Bone marrow aspirate smear
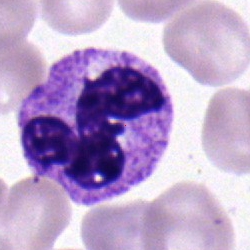 Morphology consistent with a neutrophil (segmented).